Brightfield microscopy, 40× oil immersion · bone marrow smear · 250×250 px: 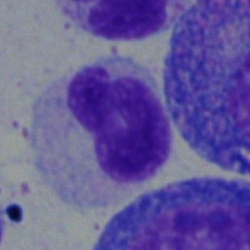
{"cell_type": "band neutrophil", "lineage": "myeloid"}